Single-cell crop; bone marrow aspirate smear; 250×250
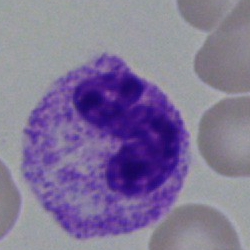

Impression → neutrophil (segmented).